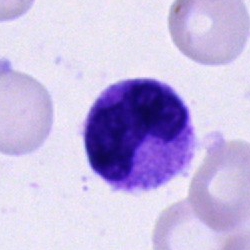 Cell type: neutrophil (segmented).